Bone marrow smear. 40× objective, oil immersion — 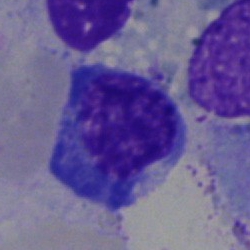

Showing a normoblast.